Bone marrow smear: 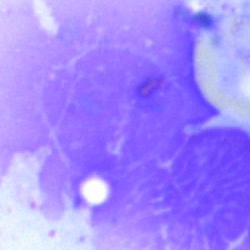Q: What is shown here?
A: This is an artefact.